Cell of interest centered in the field · 250×250 · bone marrow aspirate smear: 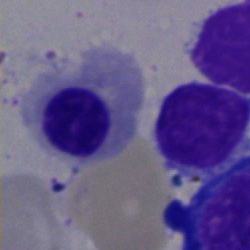 Cell type = nucleated red blood cell.